Peripheral blood film:
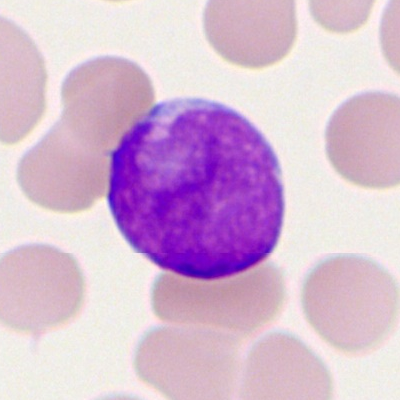

The cell type is myeloid blast.